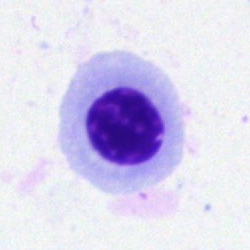
A nucleated red blood cell.